Bone marrow smear. 40× objective, oil immersion:
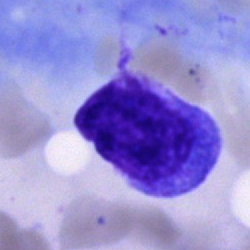 Showing an unidentifiable cell.